Bone marrow smear
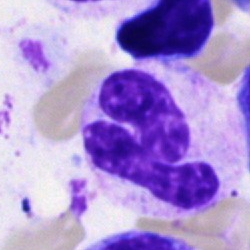

Morphological class: segmented neutrophil.